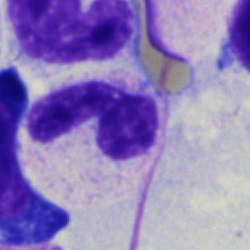
Impression → neutrophil (segmented).